Bone marrow smear — 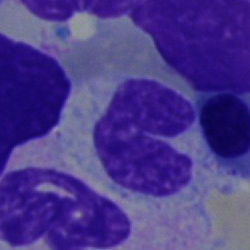
This is a stab cell.